40× objective, oil immersion. Bone marrow aspirate smear: 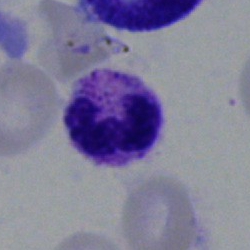Morphology — segmented neutrophil.